Bone marrow smear: 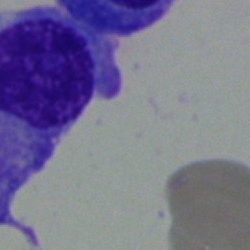 Cell type = plasma cell.